Peripheral blood smear. Cropped around one cell.
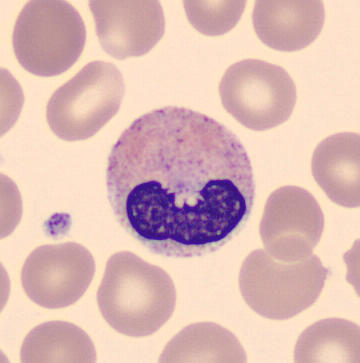 Cell — neutrophil (band).